Bone marrow smear · 250×250 px:
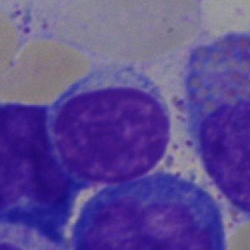 Q: What is shown here?
A: A lymphocyte.